Bone marrow aspirate smear — 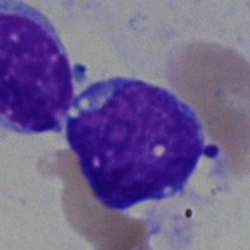Cell at the center identified as a blast.